Bone marrow aspirate smear
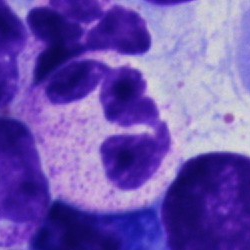 Segmented neutrophil.